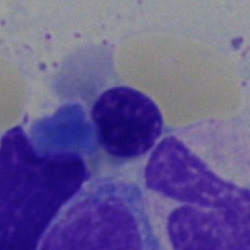

Morphology → nucleated red blood cell.